Bone marrow smear · brightfield microscopy, 40× oil immersion — 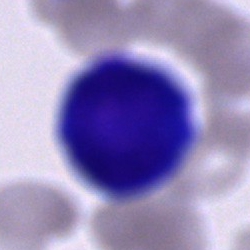
Morphological class — unidentifiable cell.